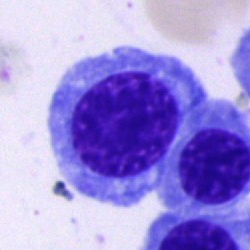 Cell: nucleated red cell.